40× objective, oil immersion · bone marrow aspirate smear — 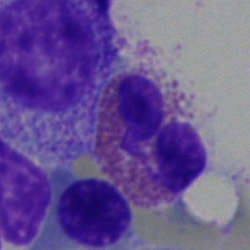 Q: What is shown here?
A: An eosinophilic granulocyte.